Single-cell crop; bone marrow smear — 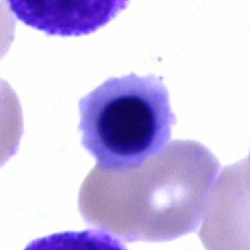
Showing a nucleated red blood cell.